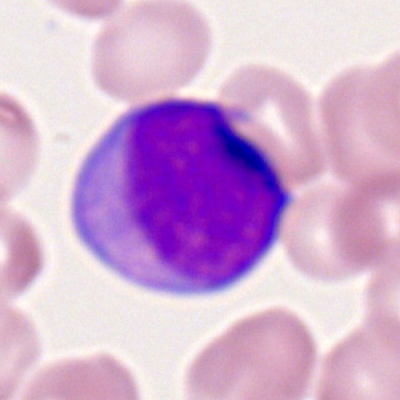

Morphology consistent with a myeloid blast.